Bone marrow smear — 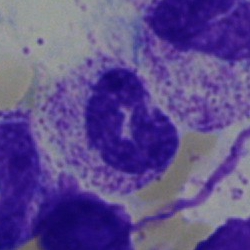

Q: What cell is this?
A: Polymorphonuclear neutrophil.